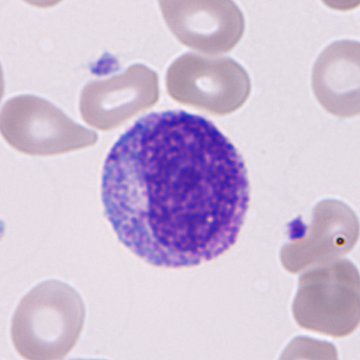 {"cell_type": "immature granulocyte (promyelocyte, myelocyte or metamyelocyte)"}